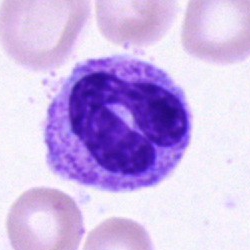
{"cell_type": "band-form neutrophil", "lineage": "myeloid"}